Field centered on one cell · May-Grünwald-Giemsa/Pappenheim stain · bone marrow smear:
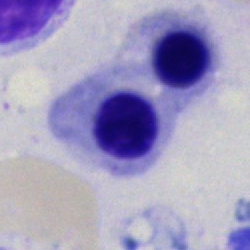
Cell = erythroblast.